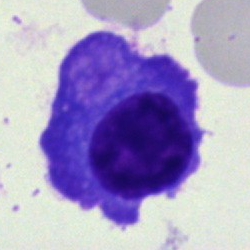

Morphology — plasma cell.